Bone marrow smear · 40× oil immersion:
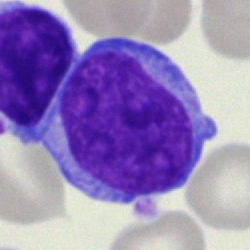

A lymphocyte (immature).